Image size 250×250 · bone marrow smear: 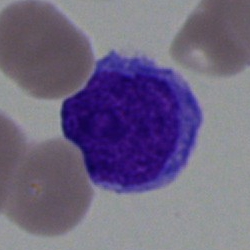
Morphology consistent with a lymphocyte.